Cell of interest centered in the field; bone marrow smear; 250×250: 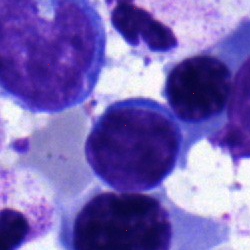Specimen: bone marrow aspirate smear.
Cell: lymphocyte.